40× oil immersion. Bone marrow smear — 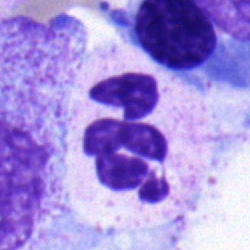

The cell shown is a neutrophil (segmented).